Bone marrow aspirate smear. Brightfield, 40× oil-immersion objective. MGG-stained
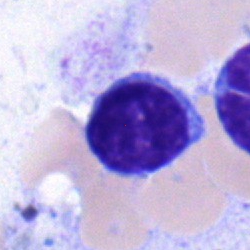 Morphology consistent with a lymphocyte.